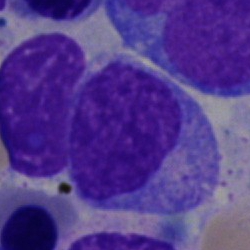 Cell type = promyelocyte.